Bone marrow smear. Cropped around one cell.
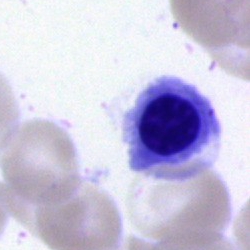 A nucleated red blood cell.